Bone marrow smear — 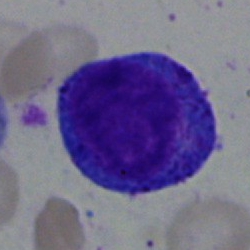 Impression — promyelocyte.